Bone marrow smear; Pappenheim-stained:
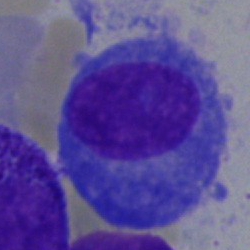

Plasmacyte.